Bone marrow aspirate smear
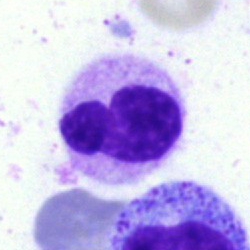 Cell at the center identified as a band neutrophil.